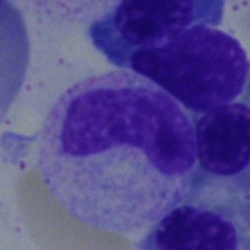
Cell type = neutrophil (band).